Peripheral blood smear
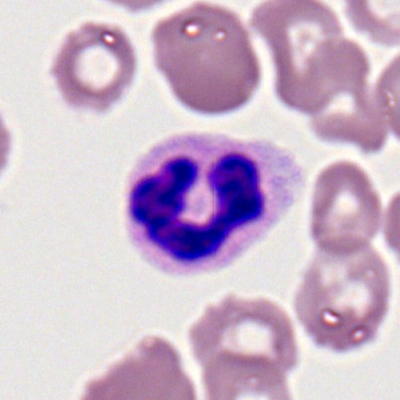
The morphological class is segmented neutrophil.